Bone marrow aspirate smear:
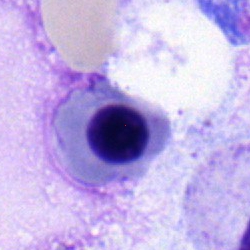Impression — normoblast.